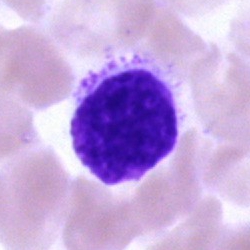Bone marrow smear showing an artifact.